Bone marrow aspirate smear
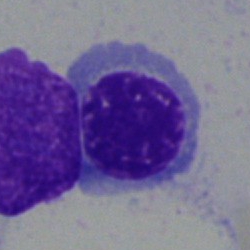 Cell at the center identified as a normoblast.